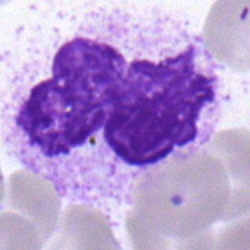 Specimen: bone marrow aspirate smear.
Classification: segmented neutrophil.
Lineage: myeloid.